Peripheral blood film — 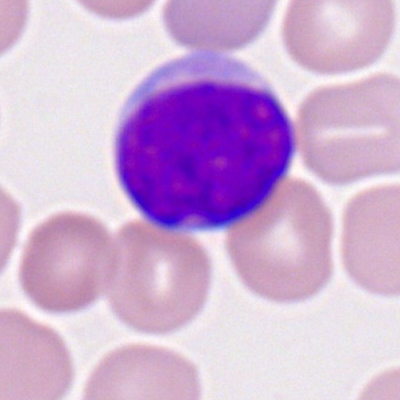 Specimen: peripheral blood film.
Cell type: myeloblast.
Lineage: myeloid.